Bone marrow smear · 40× oil immersion:
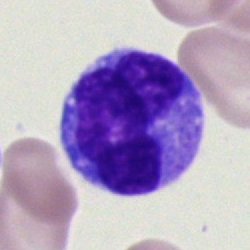 Morphology — monocyte.